Bone marrow aspirate smear. Cell of interest centered in the field. Brightfield microscopy, 40× oil immersion
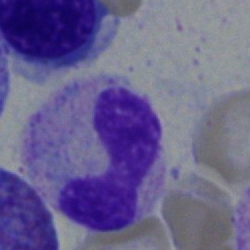Q: What is the morphological classification of this cell?
A: Band neutrophil.